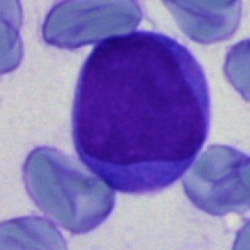 Bone marrow aspirate smear, cell at the center — blast cell.